Bone marrow smear; cell of interest centered in the field — 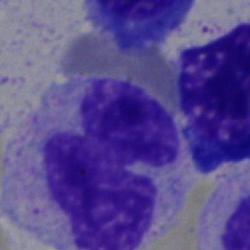

The cell type is monocyte.